Pappenheim-stained; cell of interest centered in the field; bone marrow aspirate smear.
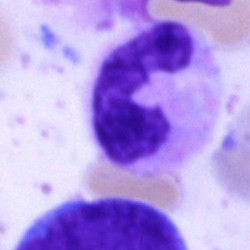
Cell at the center identified as a band-form neutrophil.